Cell of interest centered in the field. Bone marrow smear
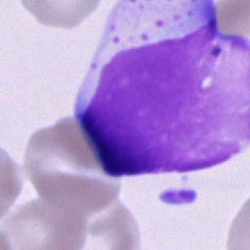Cell type: unidentifiable cell.